Peripheral blood film:
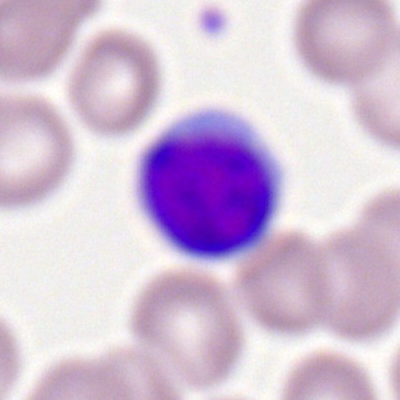The classification is typical lymphocyte.